Bone marrow aspirate smear; brightfield, 40× oil-immersion objective
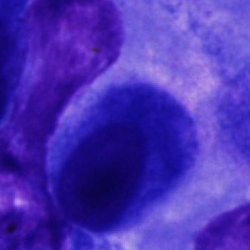

Cell = other cell type.